Bone marrow aspirate smear; brightfield, 40× oil-immersion objective: 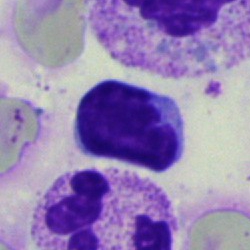
This is a lymphocyte.